Bone marrow smear.
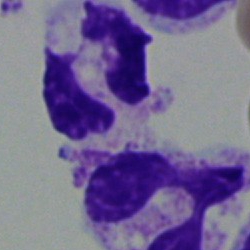
Q: What type of cell is this?
A: It is a polymorphonuclear neutrophil.